Bone marrow aspirate smear.
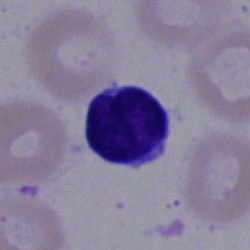

Q: Identify the cell.
A: It is a lymphocyte.